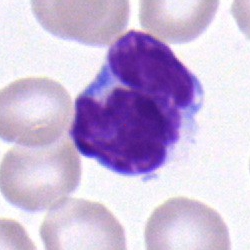
This is a lymphocyte.